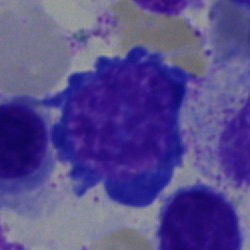

{"cell_type": "nucleated red cell", "lineage": "erythroid"}